40× objective, oil immersion; 250×250; bone marrow smear:
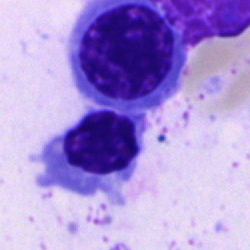 Impression → nucleated red blood cell.